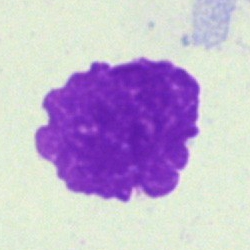 {"cell_type": "artefact"}